Bone marrow smear; cropped around one cell — 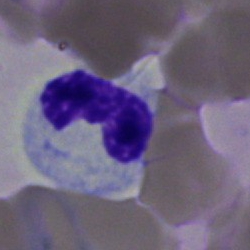

Q: What is the morphological classification of this cell?
A: This is a neutrophil (band).